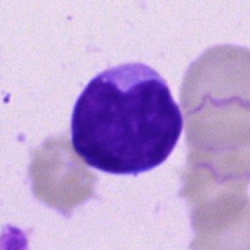 Q: What is the morphological classification of this cell?
A: A lymphocyte.